Image size 250×250. Bone marrow aspirate smear
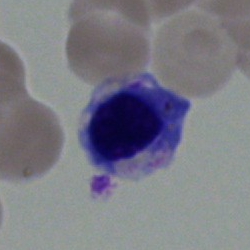
Q: What is shown here?
A: It is an erythroblast.